Peripheral blood smear. Image size 400×400 — 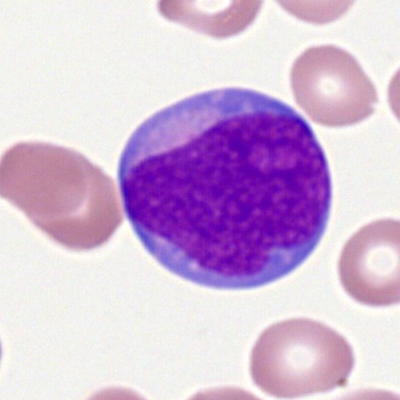The cell shown is a myeloblast.